Bone marrow smear
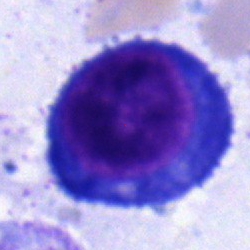Q: Which cell type is shown here?
A: A pronormoblast.